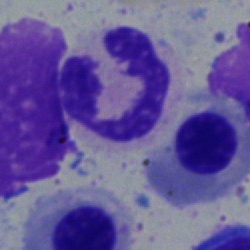
Specimen: bone marrow aspirate smear.
Cell type: polymorphonuclear neutrophil.
Lineage: myeloid.